Bone marrow aspirate smear.
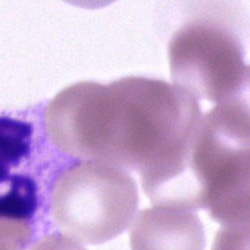
The cell shown is a segmented neutrophil.